250×250 px; bone marrow smear
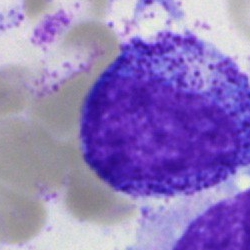 Promyelocyte.